Image size 250×250; bone marrow aspirate smear; May-Grünwald-Giemsa stain
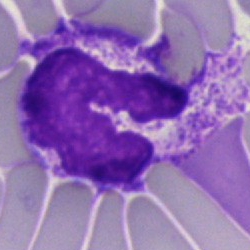

Cell at the center identified as a segmented neutrophil.